Cropped around one cell · 40× objective, oil immersion · bone marrow smear:
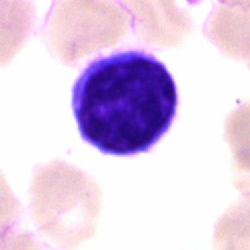Lymphocyte.